Bone marrow aspirate smear; 40× oil immersion:
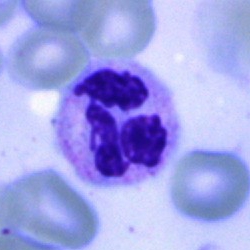 Cell = segmented neutrophil.